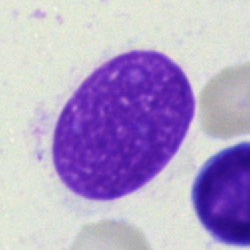
An artifact.